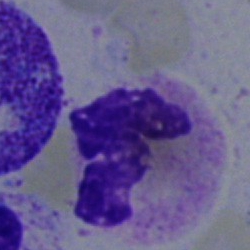

A polymorphonuclear neutrophil.